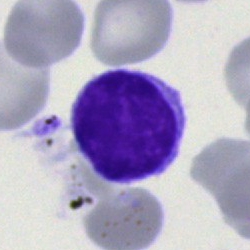

Specimen: bone marrow aspirate smear.
Classification: lymphocyte.
Lineage: lymphoid.